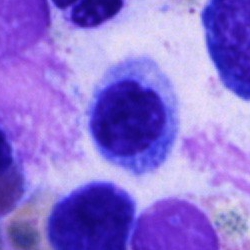 The cell is nucleated red blood cell.